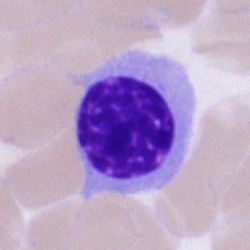An erythroblast on a bone marrow smear.